250 by 250 pixels · bone marrow aspirate smear:
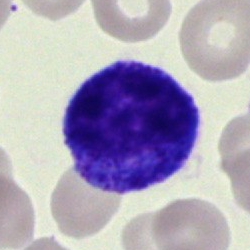

Morphology consistent with a progranulocyte.